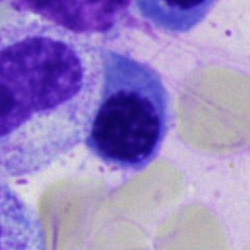 Impression → nucleated red cell.